Bone marrow aspirate smear
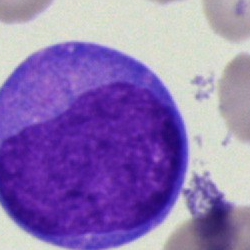 Cell type: blast cell.